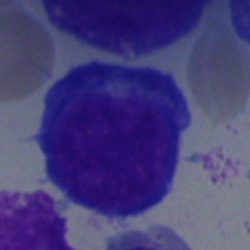 Q: What is the morphological classification of this cell?
A: Pronormoblast.